Bone marrow smear — 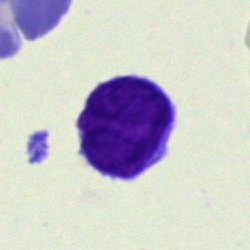 {"cell_type": "lymphocyte", "lineage": "lymphoid"}